Bone marrow aspirate smear.
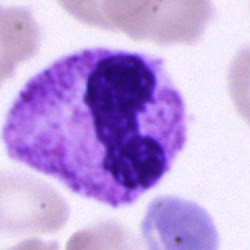

The cell is polymorphonuclear neutrophil.